Bone marrow aspirate smear
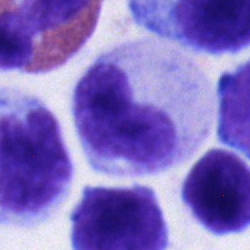Specimen: bone marrow smear.
Classification: metamyelocyte.
Lineage: myeloid.